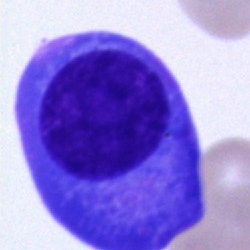Q: Which cell type is shown here?
A: A plasmacyte.